Bone marrow aspirate smear
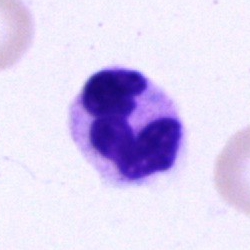
Cell at the center identified as a polymorphonuclear neutrophil.